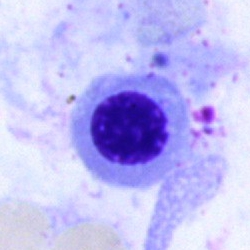 Bone marrow aspirate smear, cell at the center — normoblast.